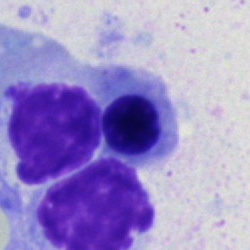 Erythroblast.